250 by 250 pixels · bone marrow smear — 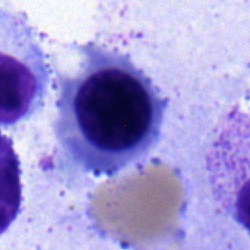

Showing a nucleated red blood cell.